Bone marrow aspirate smear:
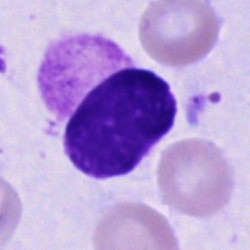Q: Identify the cell.
A: Unidentifiable cell.